Bone marrow aspirate smear
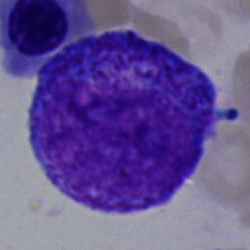 Showing a progranulocyte.